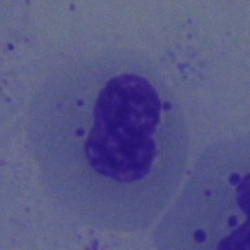
Q: What cell is this?
A: Nucleated red cell.